40× oil immersion. Bone marrow smear.
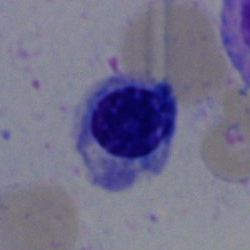A normoblast.